Bone marrow aspirate smear · brightfield microscopy, 40× oil immersion
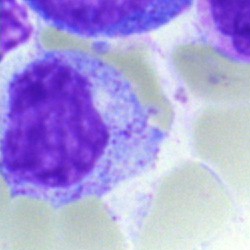
Specimen: bone marrow aspirate smear.
Classification: myelocyte.